Brightfield, 40× oil-immersion objective. Bone marrow smear. 250×250
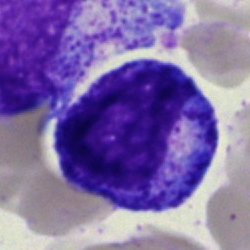Morphology consistent with a promyelocyte.